Bone marrow smear: 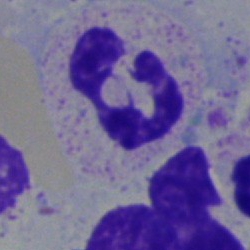
Showing a neutrophil (segmented).